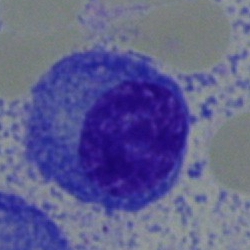

Bone marrow aspirate smear, cell at the center — plasma cell.